Brightfield, 40× oil-immersion objective. Bone marrow smear
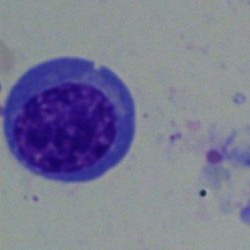
Cell at the center identified as a normoblast.